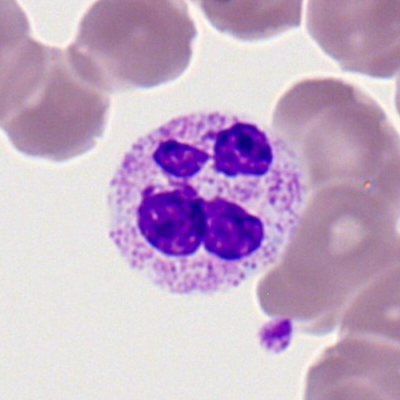

Showing a neutrophil (segmented).